Bone marrow smear. 250 by 250 pixels.
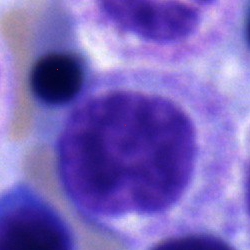

Morphology consistent with a myelocyte.